Bone marrow aspirate smear:
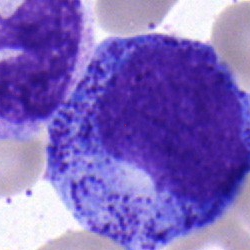

The morphological class is promyelocyte.